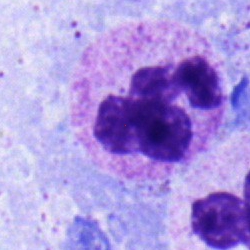Q: Which cell type is shown here?
A: This is a neutrophil (segmented).